Brightfield, 40× oil-immersion objective · bone marrow smear · cropped around one cell:
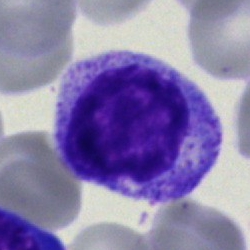

Q: Which cell type is shown here?
A: This is a myelocyte.